Bone marrow aspirate smear · Pappenheim-stained: 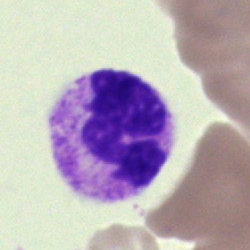Classification — neutrophil (segmented).